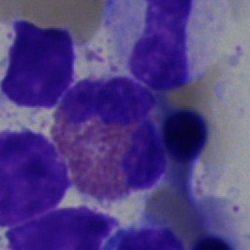
An eosinophil on a bone marrow smear.